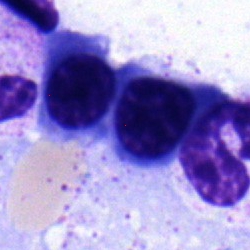

Nucleated red cell.